Bone marrow smear
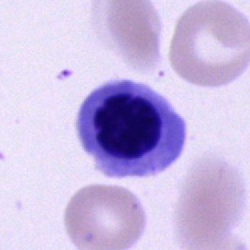 Erythroblast.